360×363 · peripheral blood film:
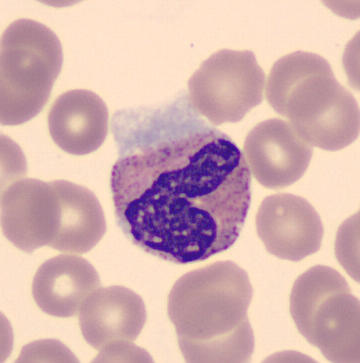
Neutrophil (band).